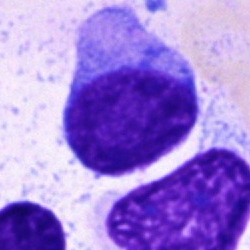

Morphology consistent with a blast cell.